250×250 · bone marrow aspirate smear · May-Grünwald-Giemsa/Pappenheim stain:
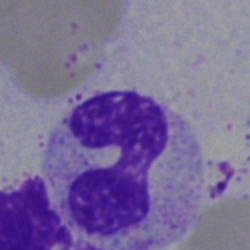Classification = stab cell.